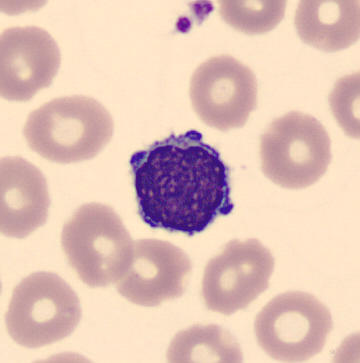
This is a lymphocyte.